Peripheral blood film:
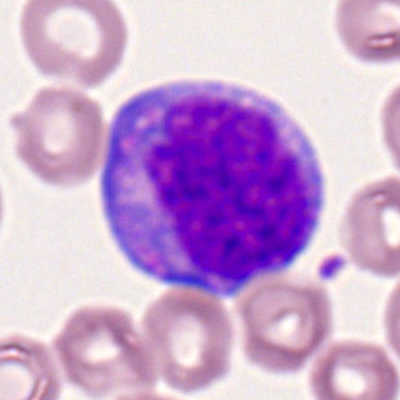 {"cell_type": "monocyte", "lineage": "myeloid"}